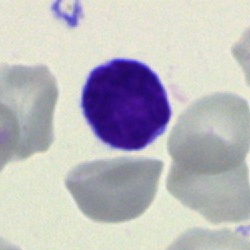 Impression — lymphocyte.